Bone marrow aspirate smear: 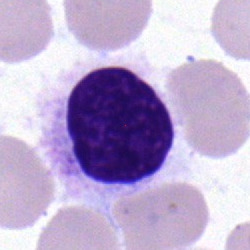
Q: What cell is this?
A: It is a lymphocyte.